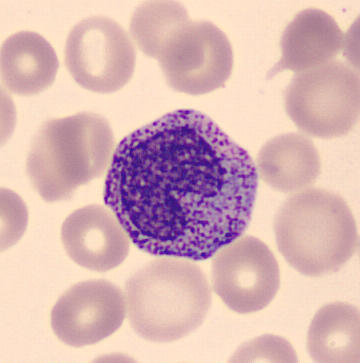Image: May-Grünwald-Giemsa-stained · peripheral blood smear · cell of interest centered in the field. Cell = metamyelocyte.